Brightfield microscopy, 40× oil immersion. Bone marrow smear
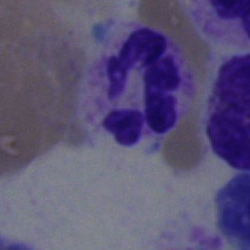

The morphological class is neutrophil (segmented).